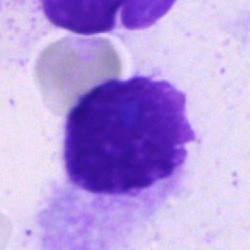

Morphology — artifact.